Bone marrow smear · May-Grünwald-Giemsa stain · 250×250.
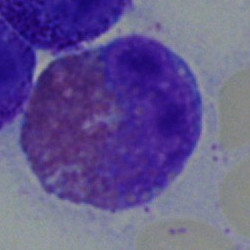
Specimen: bone marrow aspirate smear.
Cell: eosinophilic granulocyte.